Bone marrow smear — 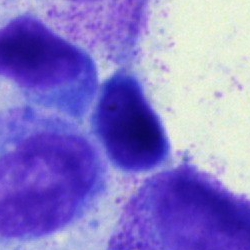 Morphology — lymphocyte.